Bone marrow aspirate smear.
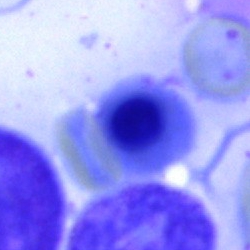
Impression — nucleated red blood cell.